Bone marrow aspirate smear · 40× objective, oil immersion · MGG-stained:
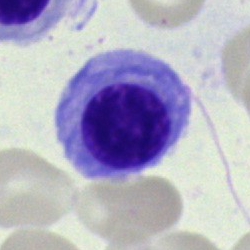

Cell type — normoblast.